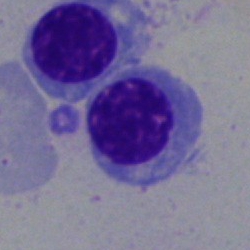 Morphological class — erythroblast.